250×250; bone marrow smear.
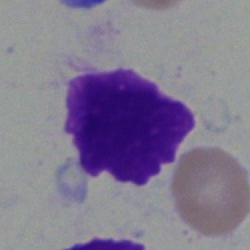 Q: What is shown here?
A: This is an artefact.